Peripheral blood smear; Romanowsky-type stain; single-cell crop — 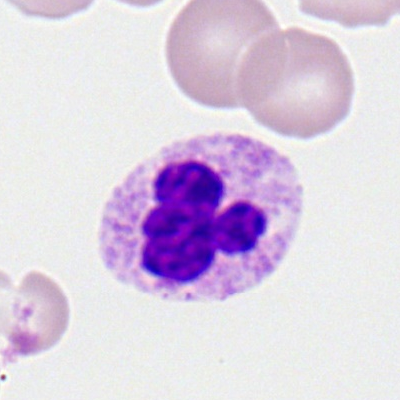Q: What cell is this?
A: Neutrophil (segmented).